250 by 250 pixels · bone marrow aspirate smear:
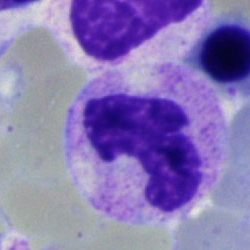

Morphological class = stab cell.